Bone marrow aspirate smear
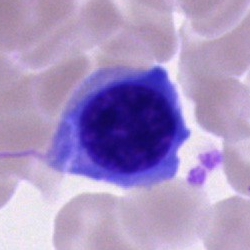

Morphology — erythroblast.